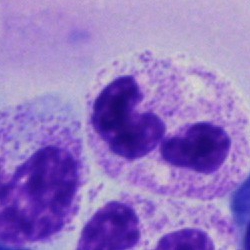 Bone marrow smear showing a polymorphonuclear neutrophil.